Bone marrow smear · cell of interest centered in the field:
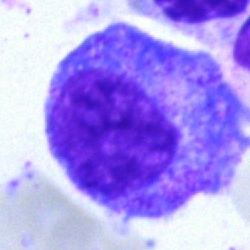
Morphology consistent with a promyelocyte.